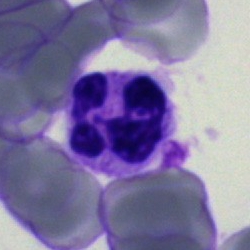Classification = segmented neutrophil.